250×250 px · cropped around one cell · bone marrow aspirate smear: 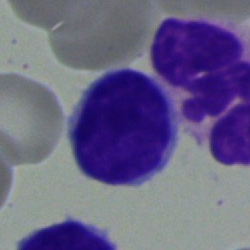 Specimen: bone marrow smear.
Cell type: lymphocyte.
Lineage: lymphoid.